Peripheral blood film:
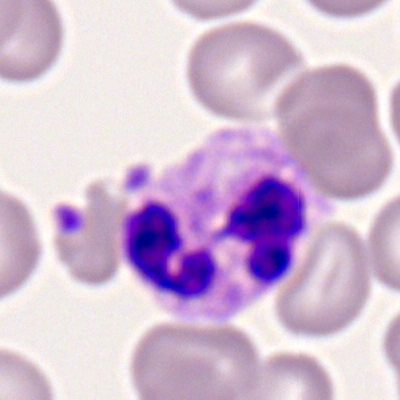
A segmented neutrophil.